Cell of interest centered in the field; image size 250×250; bone marrow aspirate smear
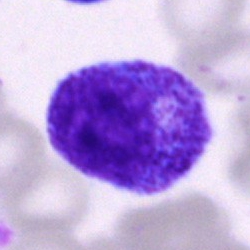Q: What cell is this?
A: Progranulocyte.